Romanowsky-type stain · peripheral blood smear
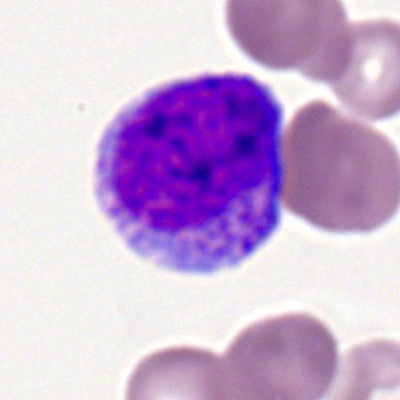 Specimen: peripheral blood film.
Morphological class: myeloblast.
Lineage: myeloid.